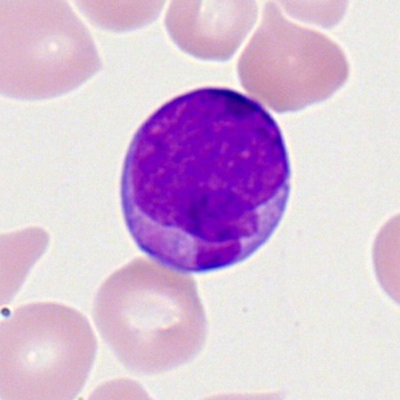 Cell type — myeloid blast.